MGG-stained; bone marrow aspirate smear:
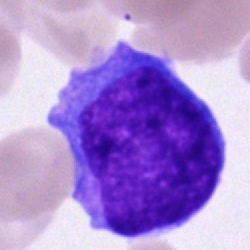 Classification — blast.